Bone marrow aspirate smear:
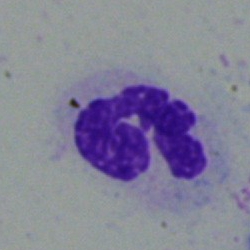 Q: What cell is this?
A: A segmented neutrophil.